Bone marrow smear; field centered on one cell; image size 250×250 — 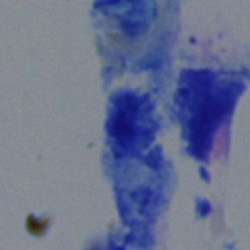

Morphology → artefact.